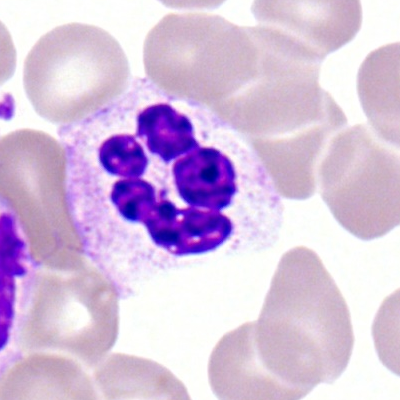
Cell type: neutrophil (segmented).